Bone marrow aspirate smear; 250×250 px.
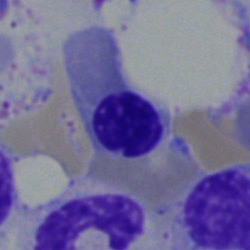
The cell shown is a normoblast.